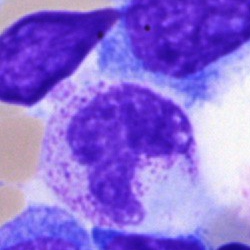
Cell type — polymorphonuclear neutrophil.